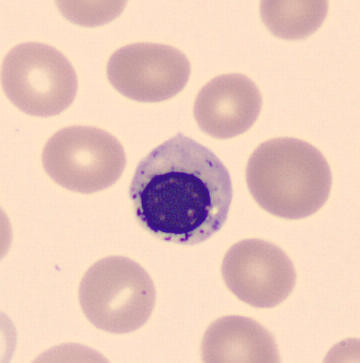

From a peripheral blood smear: a normoblast.